Peripheral blood smear; Romanowsky-stained:
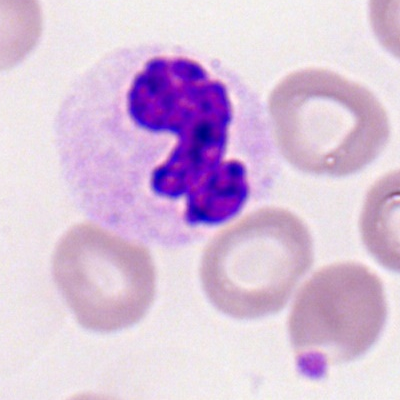 Cell = polymorphonuclear neutrophil.